Bone marrow smear. 40× objective, oil immersion.
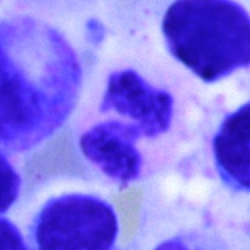

Classification: segmented neutrophil.